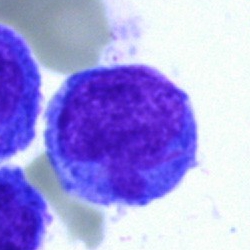 Impression — blast.